250 by 250 pixels. Bone marrow smear. Brightfield, 40× oil-immersion objective
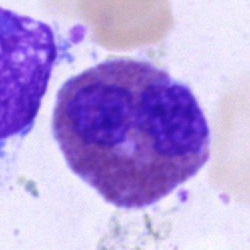
Showing an eosinophilic granulocyte.